Bone marrow smear.
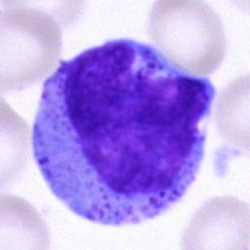

Morphology — progranulocyte.